Field centered on one cell; bone marrow aspirate smear.
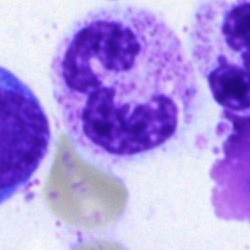Q: What type of cell is this?
A: It is a polymorphonuclear neutrophil.